Bone marrow aspirate smear: 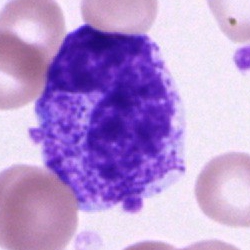 Metamyelocyte.